May-Grünwald-Giemsa stain; bone marrow aspirate smear:
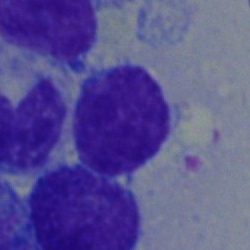

Showing a lymphocyte.